MGG-stained. Bone marrow smear
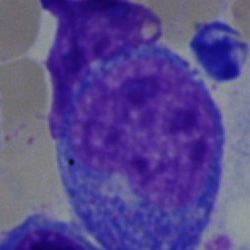
{"cell_type": "progranulocyte", "lineage": "myeloid"}